Bone marrow aspirate smear.
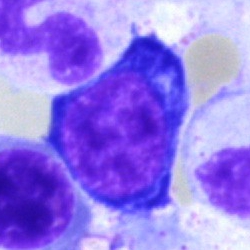 Morphology — pronormoblast.